Bone marrow aspirate smear. Image size 250×250
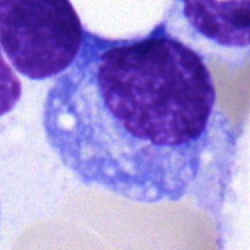

Showing a plasma cell.